Peripheral blood film; cropped around one cell — 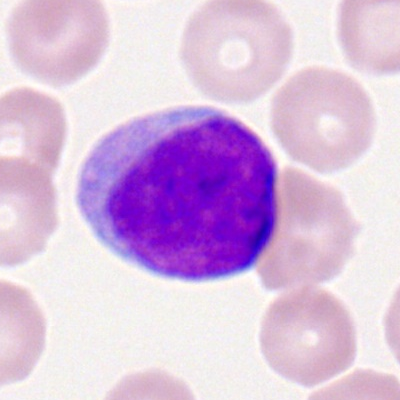
Specimen: peripheral blood smear.
Classification: myeloid blast.